Bone marrow smear. 250×250 px
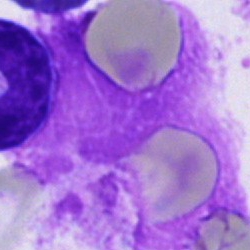 The morphological class is artifact.